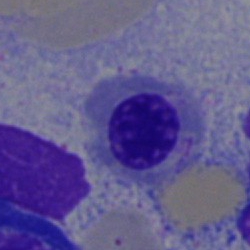

{"cell_type": "normoblast", "lineage": "erythroid"}